Bone marrow smear: 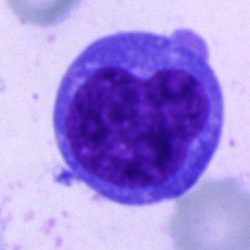Morphological class: blast.